Peripheral blood smear · Romanowsky-stained
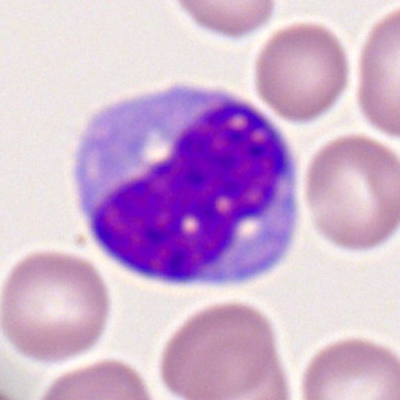

A monocyte.